Bone marrow aspirate smear; 40× oil immersion
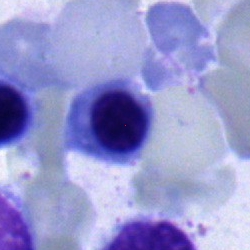

{"cell_type": "normoblast", "lineage": "erythroid"}